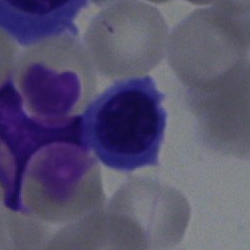
A nucleated red cell on a bone marrow smear.